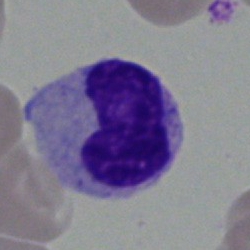
Specimen: bone marrow aspirate smear.
Morphological class: band-form neutrophil.